250×250 px. Bone marrow smear:
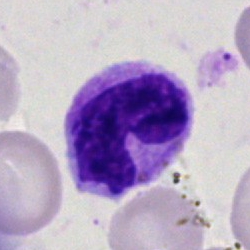
Impression → band neutrophil.